May-Grünwald-Giemsa stain · bone marrow aspirate smear.
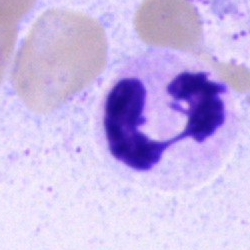 Neutrophil (segmented).